Bone marrow smear — 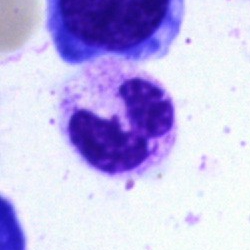 Segmented neutrophil.